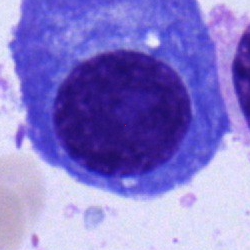 Classification = plasma cell.